Bone marrow smear:
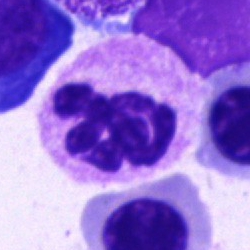Morphological class — segmented neutrophil.